Single-cell crop; bone marrow smear.
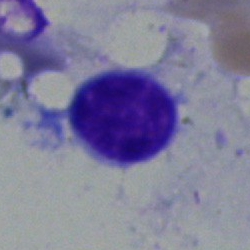 The cell shown is a lymphocyte.